Brightfield, 40× oil-immersion objective · bone marrow aspirate smear · single-cell crop.
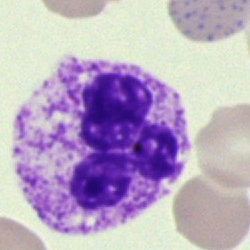

Classification = segmented neutrophil.